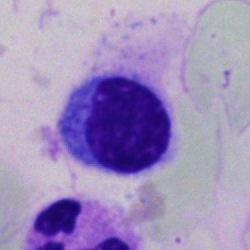

Cell: lymphocyte.